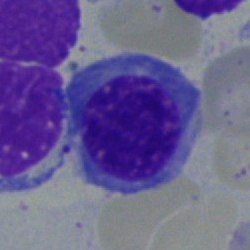

Specimen: bone marrow aspirate smear.
Cell: nucleated red cell.